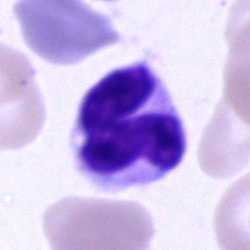 Q: What is the morphological classification of this cell?
A: This is a neutrophil (segmented).